Bone marrow aspirate smear — 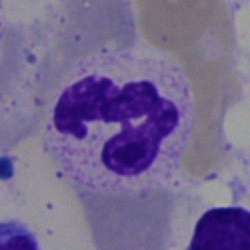 The cell shown is a polymorphonuclear neutrophil.